Cell of interest centered in the field; Romanowsky-type stain; peripheral blood smear
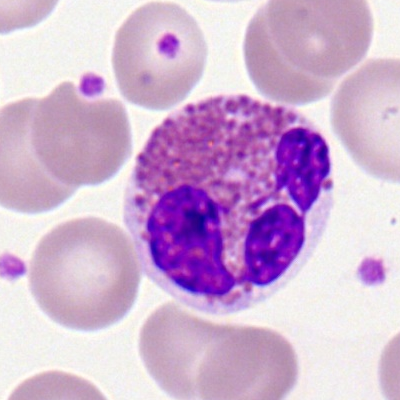Q: What cell is this?
A: This is an eosinophilic granulocyte.